May-Grünwald-Giemsa/Pappenheim stain. Bone marrow aspirate smear. Image size 250×250: 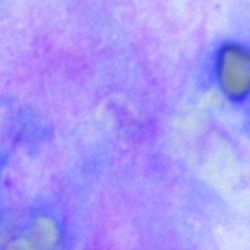Cell at the center identified as an artifact.